Bone marrow aspirate smear:
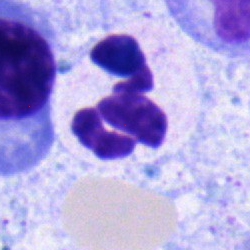

Cell = segmented neutrophil.